Bone marrow smear. Single-cell crop. Brightfield microscopy, 40× oil immersion:
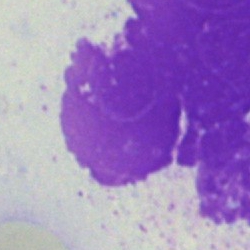

Impression → artifact.